Bone marrow aspirate smear; 40× objective, oil immersion; field centered on one cell — 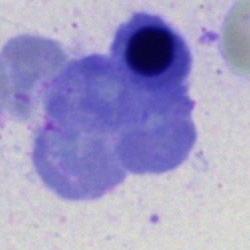 Normoblast.